Bone marrow aspirate smear; May-Grünwald-Giemsa stain; brightfield, 40× oil-immersion objective: 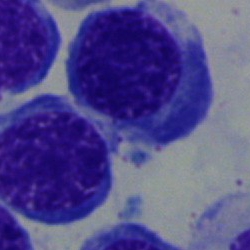The morphological class is erythroblast.